Pappenheim-stained; bone marrow smear; 250×250 — 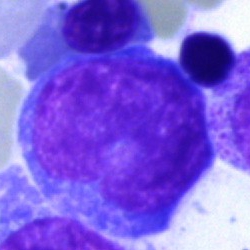
Morphological class = pronormoblast.